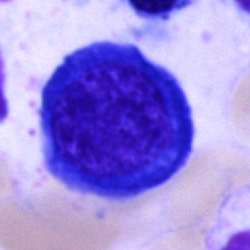Q: What cell is this?
A: Nucleated red cell.